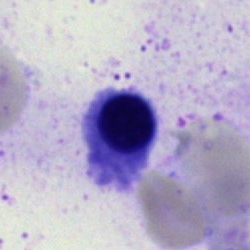 Showing a nucleated red cell.